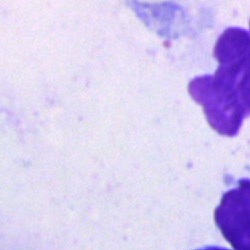

Classification: artefact.